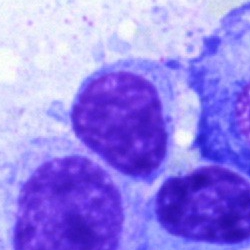
Specimen: bone marrow smear.
Cell: lymphocyte.
Lineage: lymphoid.